Bone marrow aspirate smear · brightfield microscopy, 40× oil immersion.
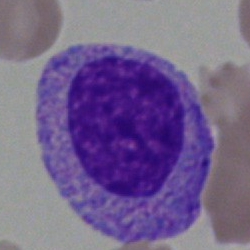

The cell shown is a progranulocyte.